Bone marrow aspirate smear. Pappenheim-stained.
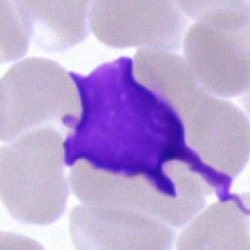
Q: What is shown here?
A: Artefact.